Brightfield, 40× oil-immersion objective; bone marrow aspirate smear — 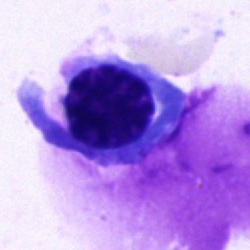
Nucleated red cell.